Bone marrow aspirate smear:
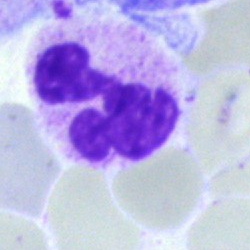Morphology → polymorphonuclear neutrophil.